Bone marrow aspirate smear.
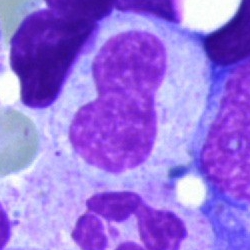 {"cell_type": "neutrophil (band)"}